Bone marrow smear; cropped around one cell.
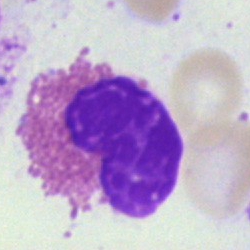 Showing an eosinophil.